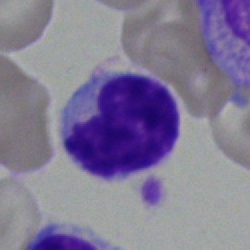Morphological class: lymphocyte.